Bone marrow smear; field centered on one cell.
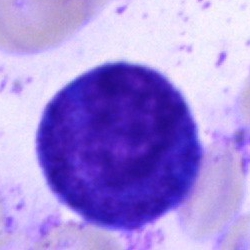
Cell at the center identified as a progranulocyte.